Bone marrow aspirate smear; May-Grünwald-Giemsa stain.
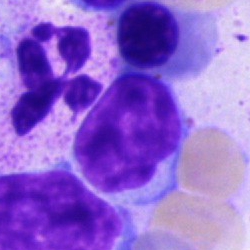
Cell at the center identified as a lymphocyte.